400×400 px; peripheral blood film; Romanowsky-type stain.
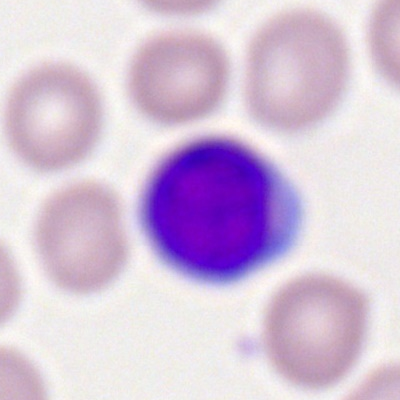Q: What is the morphological classification of this cell?
A: It is a lymphocyte.